Bone marrow aspirate smear. Pappenheim-stained.
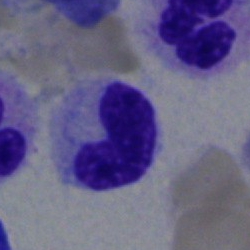Q: What is shown here?
A: It is a band neutrophil.